250 by 250 pixels. Pappenheim-stained. Bone marrow smear:
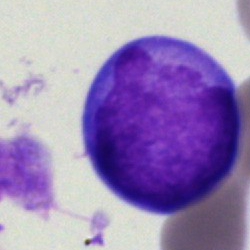
Specimen: bone marrow aspirate smear.
Morphological class: blast.